Peripheral blood smear — 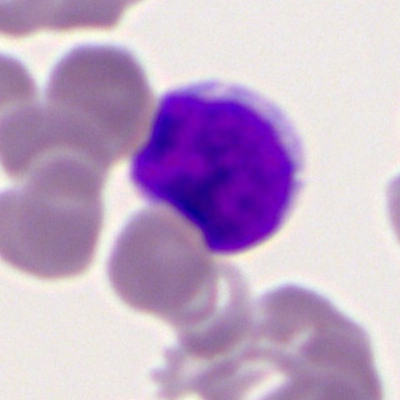Showing a myeloid blast.